Brightfield microscopy, 40× oil immersion; bone marrow aspirate smear; image size 250×250: 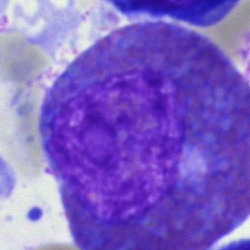
The morphological class is eosinophil.